Bone marrow aspirate smear.
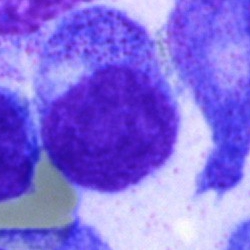{"cell_type": "promyelocyte"}